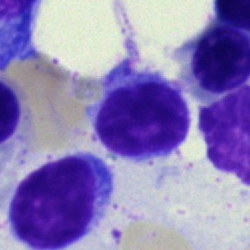
Morphological class: lymphocyte.